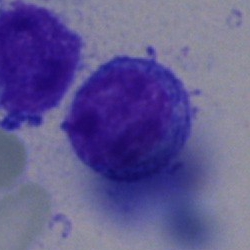 The cell shown is a lymphocyte.